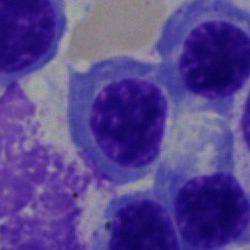

Impression → erythroblast.